Peripheral blood smear:
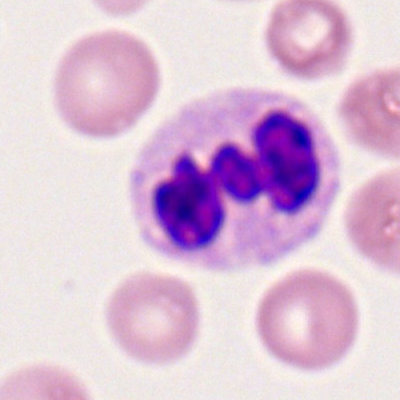 Morphological class — segmented neutrophil.